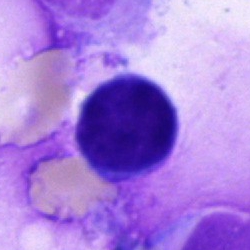Classification — unidentifiable cell.